Cropped around one cell · Pappenheim-stained · bone marrow smear: 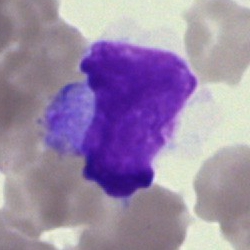

The cell is artefact.